Bone marrow aspirate smear; May-Grünwald-Giemsa stain; single-cell crop.
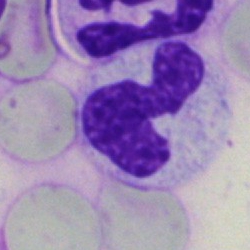
Specimen: bone marrow aspirate smear.
Classification: segmented neutrophil.
Lineage: myeloid.